Bone marrow aspirate smear — 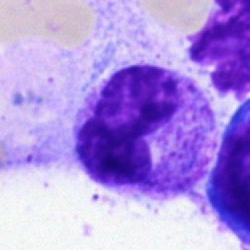
Q: Which cell type is shown here?
A: It is a metamyelocyte.